Bone marrow aspirate smear. 40× oil immersion. MGG-stained: 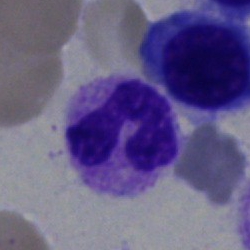

Q: Identify the cell.
A: A polymorphonuclear neutrophil.